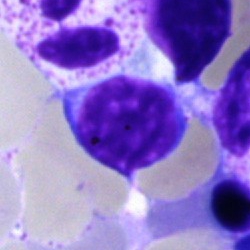
Q: Identify the cell.
A: It is a lymphocyte.